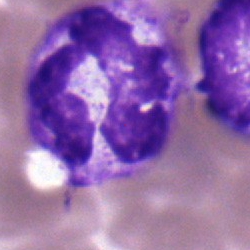
Cell = neutrophil (segmented).